Bone marrow smear:
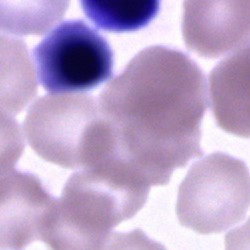 Showing an unidentifiable cell.